Peripheral blood film: 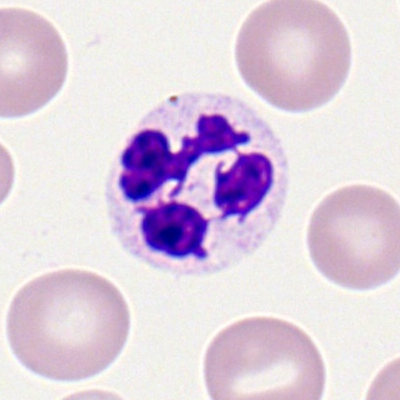Segmented neutrophil.